Bone marrow smear — 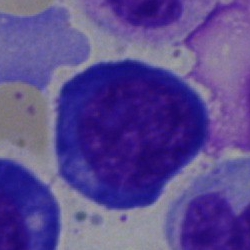Q: What is the morphological classification of this cell?
A: Nucleated red cell.